Brightfield, 40× oil-immersion objective. 250×250 px. Bone marrow aspirate smear.
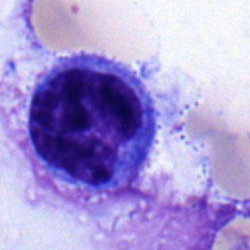
Showing a monocyte.